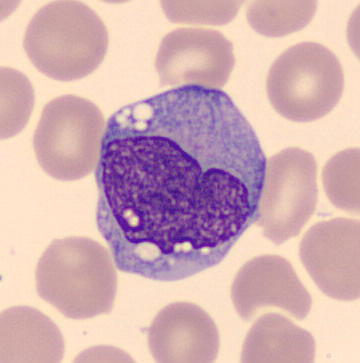 Preparation: Peripheral blood film.

Morphology — monocyte.